Bone marrow smear; cropped around one cell
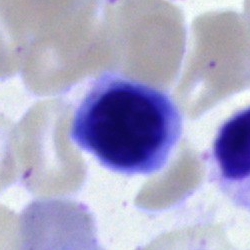Morphology → erythroblast.